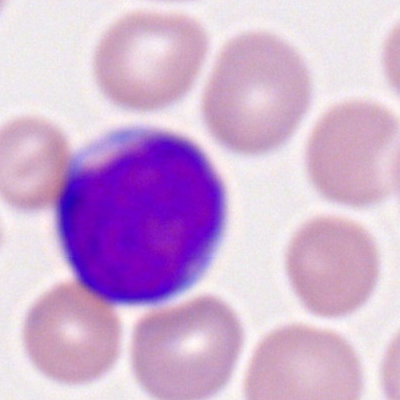
Q: Identify the cell.
A: A myeloblast.